250×250. Bone marrow aspirate smear:
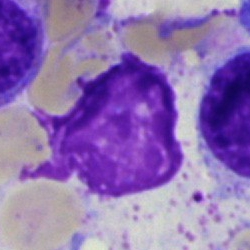

Showing an artifact.